Image size 250×250; bone marrow aspirate smear; cropped around one cell
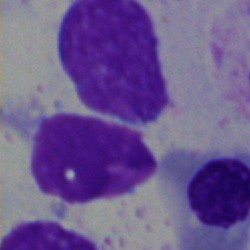Morphology → artefact.